Bone marrow aspirate smear:
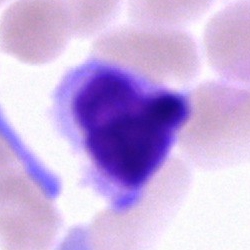
Morphology consistent with a nucleated red blood cell.